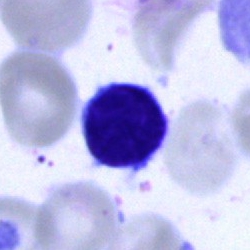

Cell type: lymphocyte.